Bone marrow aspirate smear. 250×250 px.
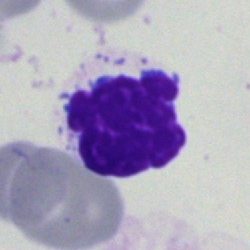Q: What is shown here?
A: This is an artefact.